Bone marrow aspirate smear:
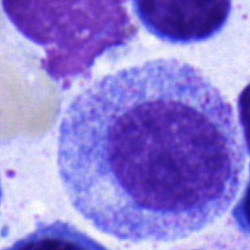

{"cell_type": "myelocyte", "lineage": "myeloid"}